Peripheral blood film:
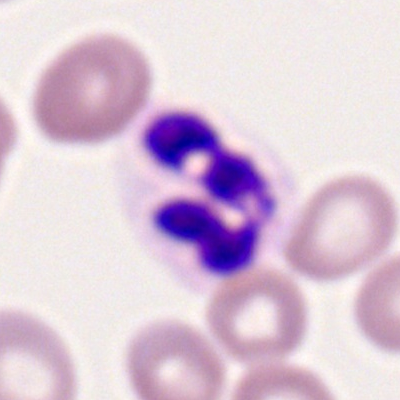 Q: What type of cell is this?
A: Polymorphonuclear neutrophil.